Bone marrow aspirate smear
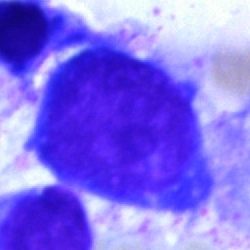The cell type is pronormoblast.